Bone marrow aspirate smear · cropped around one cell
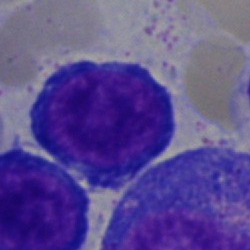
Morphology → normoblast.